Bone marrow aspirate smear — 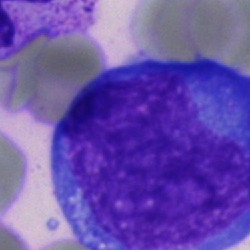 Classification: blast.